Bone marrow smear
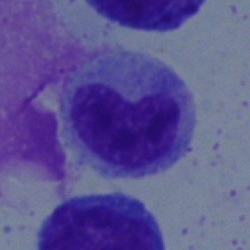 Specimen: bone marrow aspirate smear.
Classification: metamyelocyte.